Image size 250×250; bone marrow aspirate smear; Pappenheim-stained: 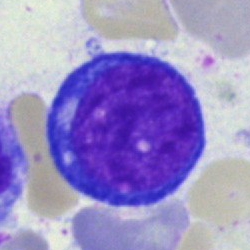
The cell type is pronormoblast.